Cell of interest centered in the field · bone marrow aspirate smear — 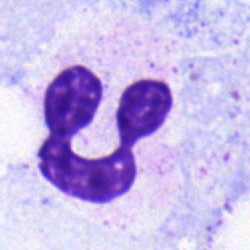
Q: Which cell type is shown here?
A: A neutrophil (segmented).